Bone marrow aspirate smear — 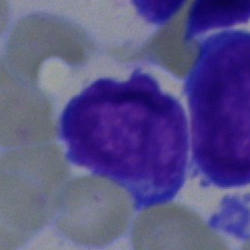Q: What is shown here?
A: Blast.